Bone marrow aspirate smear
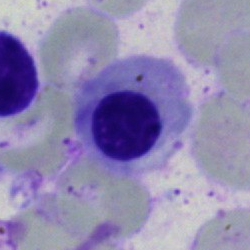
Q: What is shown here?
A: Nucleated red cell.